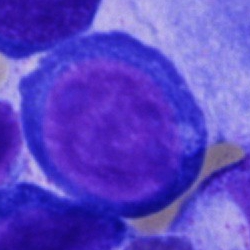 Q: What type of cell is this?
A: Pronormoblast.